Bone marrow smear:
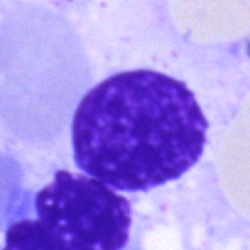Cell — artifact.